Bone marrow aspirate smear: 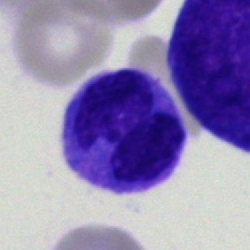
A monocyte.